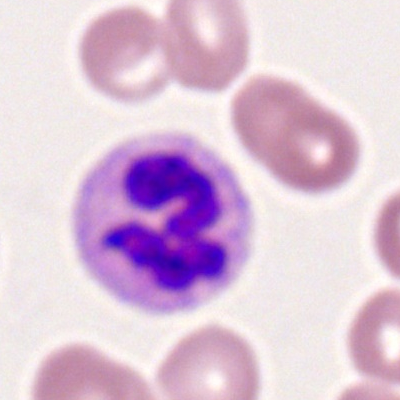
The cell shown is a segmented neutrophil.